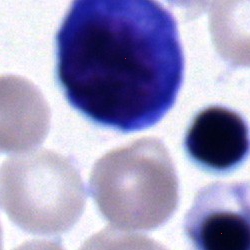 Bone marrow smear showing an erythroblast.